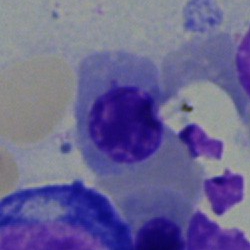

Morphological class — nucleated red blood cell.